Bone marrow smear.
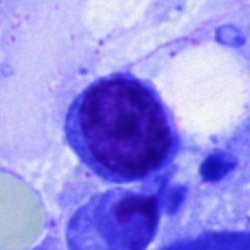

This is a lymphocyte.